Peripheral blood film: 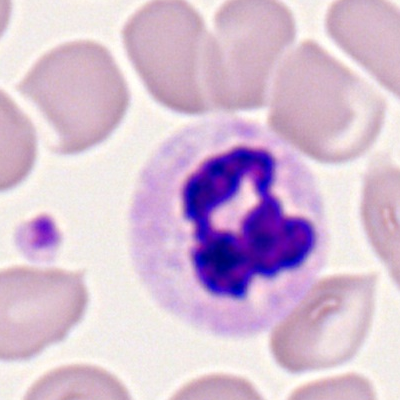

{"cell_type": "neutrophil (segmented)"}